Bone marrow smear: 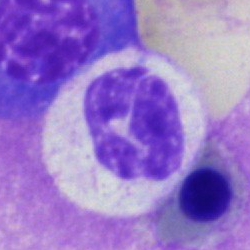Morphological class: neutrophil (segmented).